40× oil immersion. Bone marrow smear.
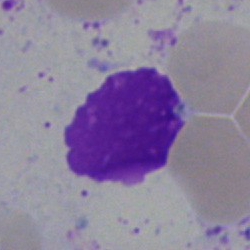
Impression — artefact.